Peripheral blood smear
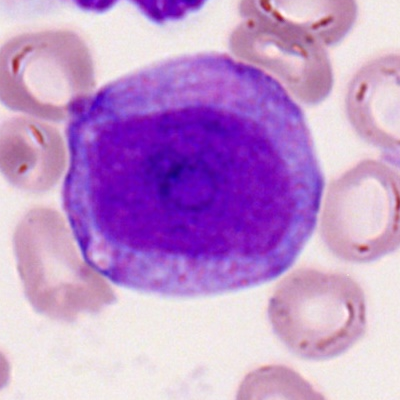

Specimen: peripheral blood smear.
Cell: progranulocyte.
Lineage: myeloid.